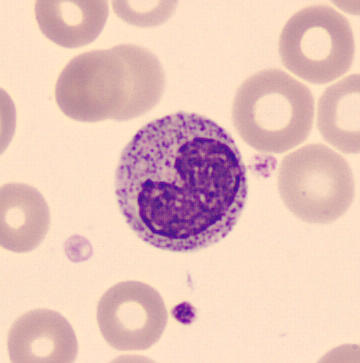

Peripheral blood smear.

Cell type: metamyelocyte.